Bone marrow smear · 40× objective, oil immersion · cell of interest centered in the field — 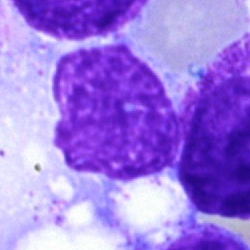
Specimen: bone marrow aspirate smear.
Cell type: artefact.